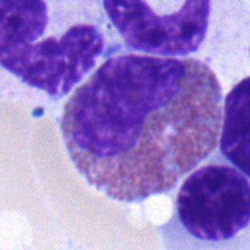
An eosinophil.